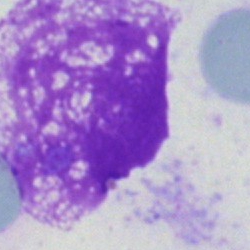Cell type — artefact.